Cropped around one cell · bone marrow aspirate smear · 250×250 — 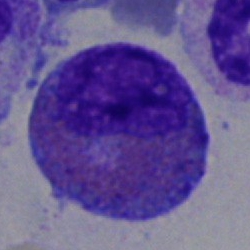 This is an eosinophilic granulocyte.